250 by 250 pixels; bone marrow aspirate smear: 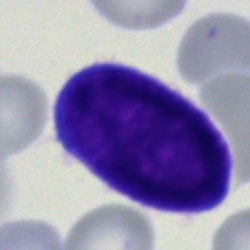Specimen: bone marrow smear.
Cell type: blast.